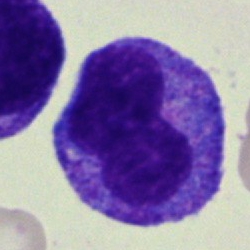Cell at the center identified as a promyelocyte.